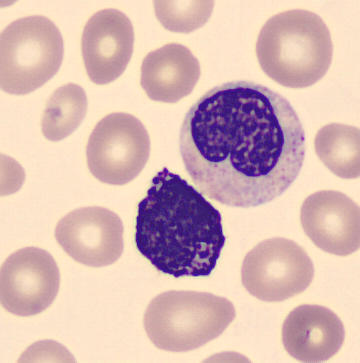 Morphology — basophil.